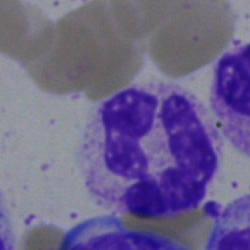 Bone marrow aspirate smear, cell at the center — neutrophil (segmented).